Peripheral blood smear.
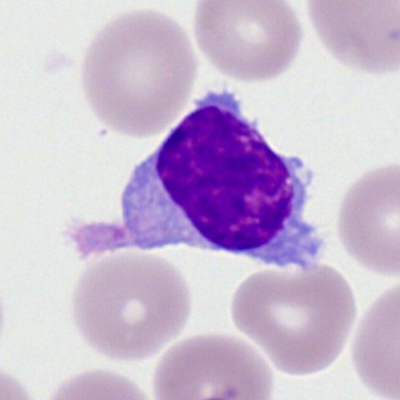

Q: Identify the cell.
A: Lymphocyte.